Bone marrow aspirate smear; 250 by 250 pixels; brightfield microscopy, 40× oil immersion:
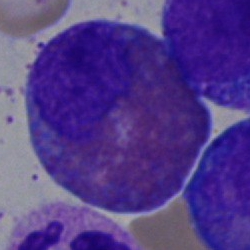

Morphology — eosinophilic granulocyte.